Bone marrow smear; single-cell crop; 40× oil immersion — 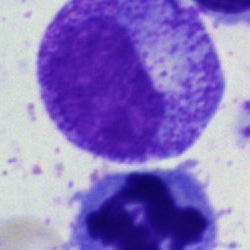

Showing a myelocyte.